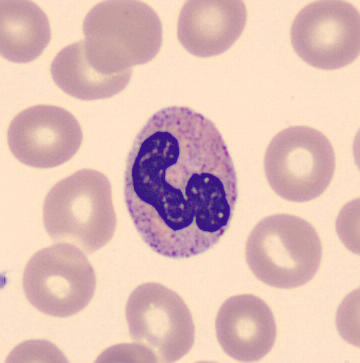Cell type = polymorphonuclear neutrophil.